Bone marrow aspirate smear; 40× oil immersion
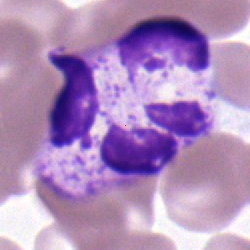
The classification is polymorphonuclear neutrophil.